Bone marrow aspirate smear · field centered on one cell:
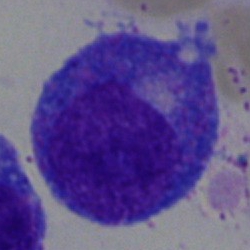
Q: What is shown here?
A: It is a promyelocyte.